Bone marrow aspirate smear.
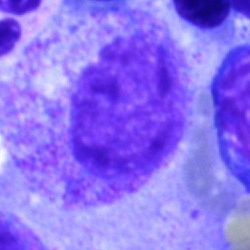Impression — progranulocyte.